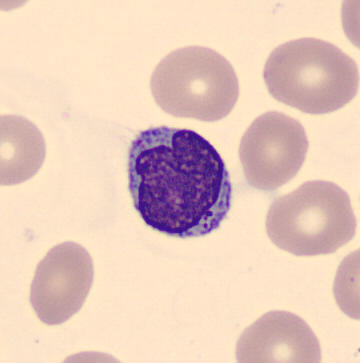

Peripheral blood smear showing a lymphocyte.